Brightfield microscopy, 40× oil immersion. Bone marrow aspirate smear
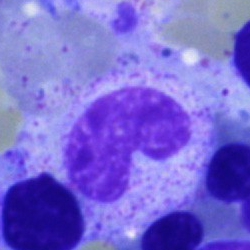

Morphology — neutrophil (band).